Bone marrow smear: 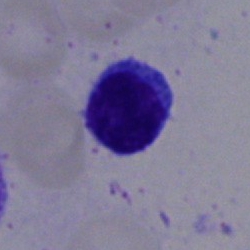

Q: What cell is this?
A: It is a lymphocyte.